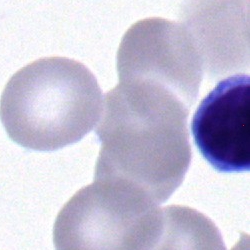

A lymphocyte.